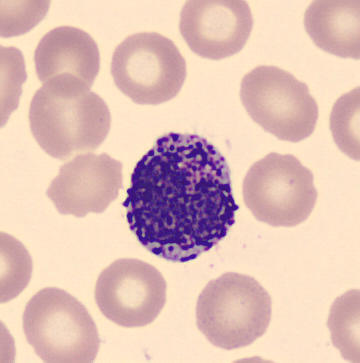
Morphology — basophil.

Preparation: Peripheral blood smear.